Bone marrow aspirate smear: 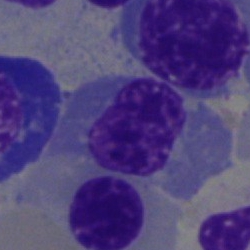 The cell type is normoblast.